Bone marrow aspirate smear. Cell of interest centered in the field — 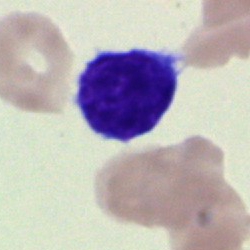 The classification is lymphocyte.